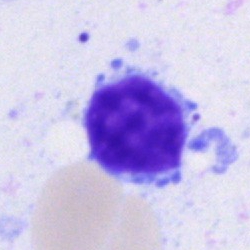Specimen: bone marrow smear.
Morphological class: lymphocyte.